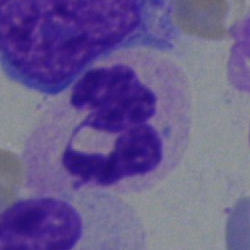

Bone marrow smear showing a segmented neutrophil.